May Grünwald-Giemsa stain. CellaVision DM96 digital cell image. Peripheral blood smear.
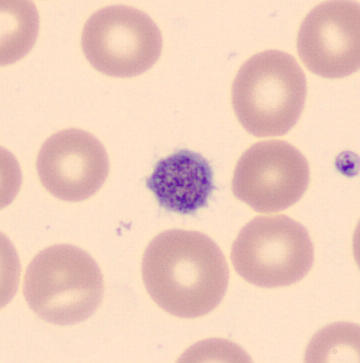

Impression → platelet (thrombocyte).